MGG-stained; 40× oil immersion; bone marrow aspirate smear: 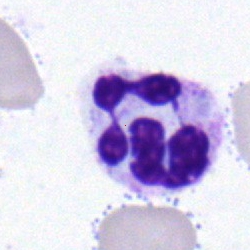 Q: What type of cell is this?
A: It is a segmented neutrophil.